Bone marrow smear
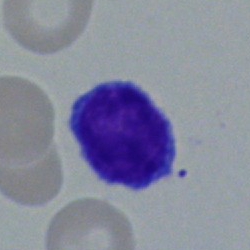
Cell: lymphocyte.